Peripheral blood film:
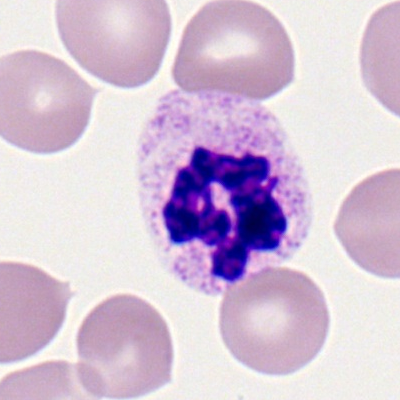Cell at the center identified as a polymorphonuclear neutrophil.